Bone marrow smear:
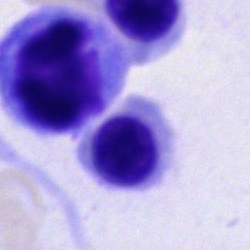A nucleated red blood cell.